Bone marrow smear. Brightfield microscopy, 40× oil immersion: 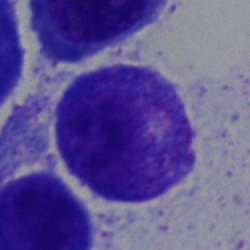
Q: Which cell type is shown here?
A: A progranulocyte.